Peripheral blood smear:
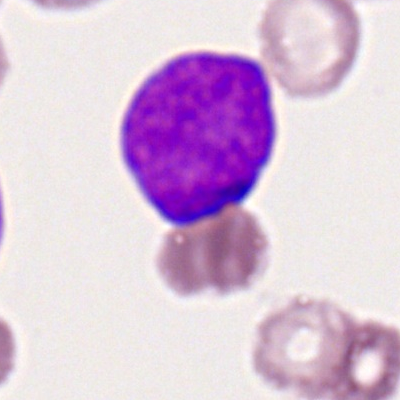Q: What is shown here?
A: This is a myeloid blast.